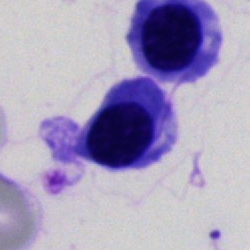An erythroblast on a bone marrow smear.